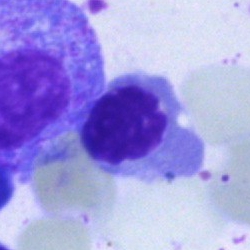 Cell at the center identified as an erythroblast.